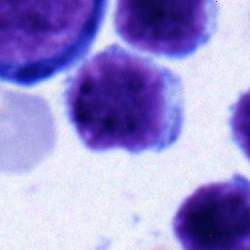The morphological class is lymphocyte.